Bone marrow smear; 40× oil immersion — 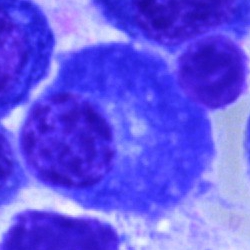This is a plasma cell.